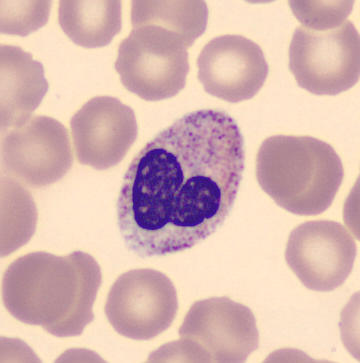 Preparation: 360×363 px. Peripheral blood smear.

Showing a band neutrophil.